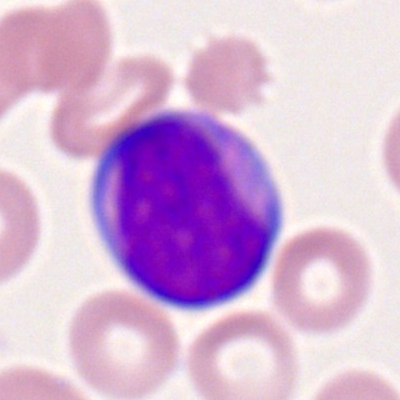

A myeloblast.